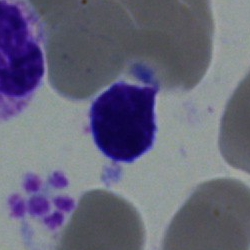 Q: Which cell type is shown here?
A: Lymphocyte.